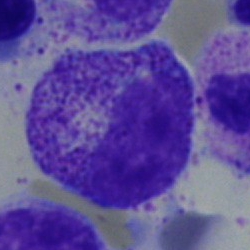Cell type = myelocyte.